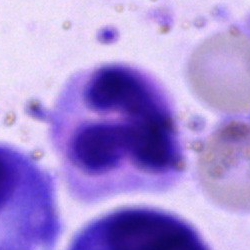

Specimen: bone marrow aspirate smear.
Cell type: neutrophil (segmented).
Lineage: myeloid.